Pappenheim-stained · bone marrow aspirate smear · 250 by 250 pixels: 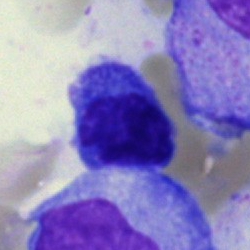

A lymphocyte.